Bone marrow smear:
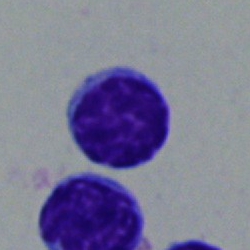The cell shown is a lymphocyte.